Bone marrow aspirate smear — 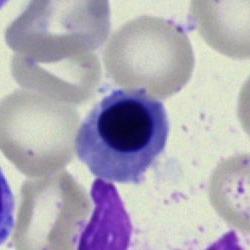

A nucleated red blood cell.